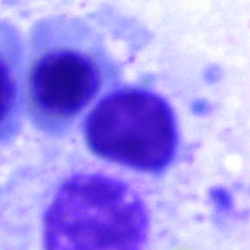Artefact.